Bone marrow smear. Image size 250×250:
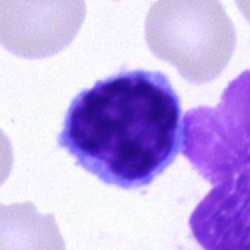

{"cell_type": "lymphocyte"}